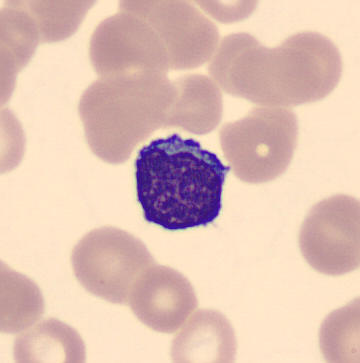 Preparation: Peripheral blood film.

Morphology — lymphocyte.